Bone marrow smear: 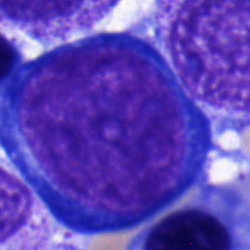

Q: Identify the cell.
A: A pronormoblast.